Bone marrow smear.
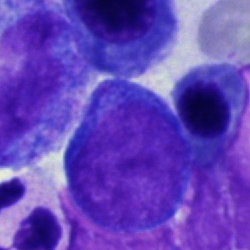 Morphology consistent with a pronormoblast.